Bone marrow aspirate smear:
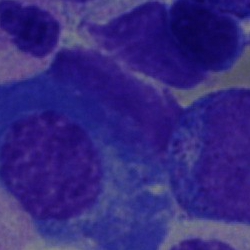

Morphological class — plasmacyte.